Bone marrow smear.
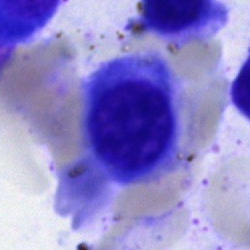 The cell is nucleated red blood cell.